Bone marrow aspirate smear · cell of interest centered in the field · MGG-stained — 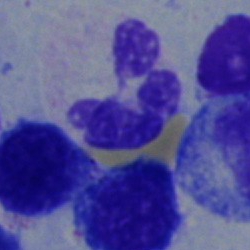 Classification — segmented neutrophil.